Bone marrow smear.
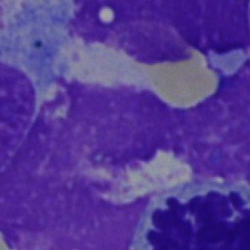The cell type is artefact.